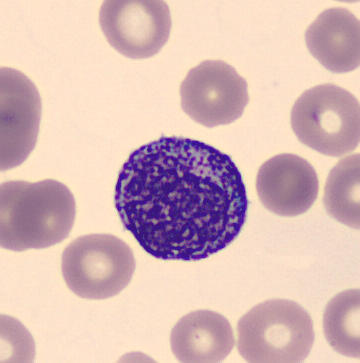
Cell at the center identified as a progranulocyte.